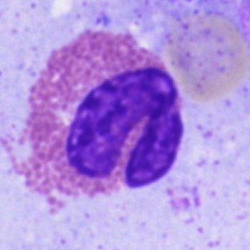 The cell is eosinophilic granulocyte.